Pappenheim-stained · bone marrow aspirate smear · brightfield, 40× oil-immersion objective — 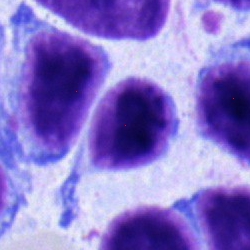
Q: Identify the cell.
A: Lymphocyte.